Bone marrow aspirate smear; 250 by 250 pixels; brightfield, 40× oil-immersion objective
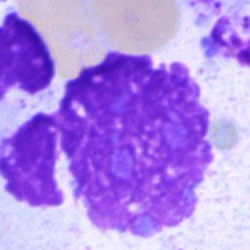

Morphological class = artefact.